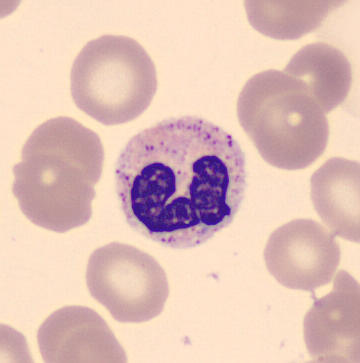

Peripheral blood film.
Q: Which cell type is shown here?
A: Polymorphonuclear neutrophil.